Field centered on one cell. Brightfield microscopy, 40× oil immersion. Bone marrow aspirate smear.
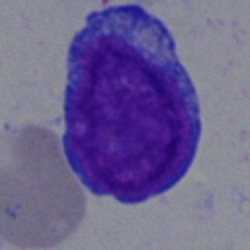

Classification — blast.